Peripheral blood film:
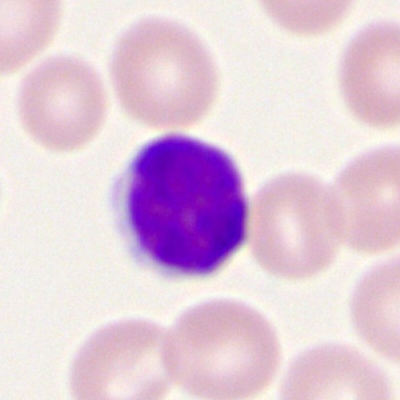A lymphocyte.